40× objective, oil immersion · May-Grünwald-Giemsa stain · bone marrow aspirate smear — 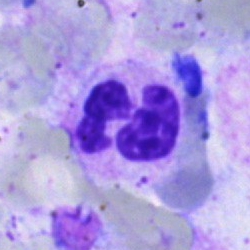 Q: What type of cell is this?
A: Segmented neutrophil.